Bone marrow smear: 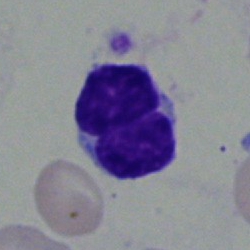 Classification — lymphocyte.